Bone marrow aspirate smear — 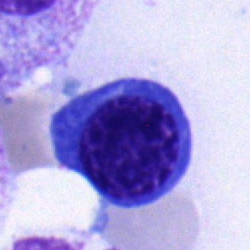
This is an erythroblast.